Bone marrow smear:
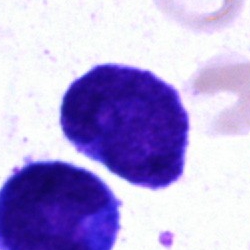 {"cell_type": "blast"}